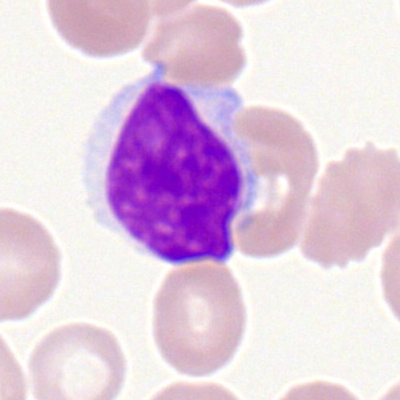 Specimen: peripheral blood smear.
Cell: lymphocyte.